Single-cell crop. Bone marrow smear — 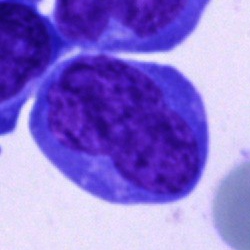Cell at the center identified as a blast.